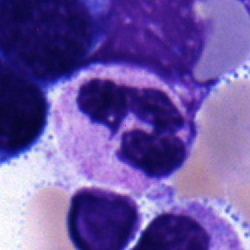 {"cell_type": "segmented neutrophil"}